Bone marrow aspirate smear: 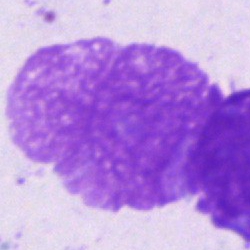The cell shown is an artefact.